Bone marrow aspirate smear.
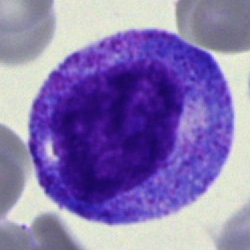

Q: Identify the cell.
A: It is a promyelocyte.